Bone marrow smear.
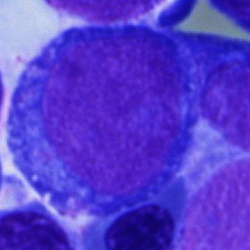Q: What type of cell is this?
A: It is a blast.